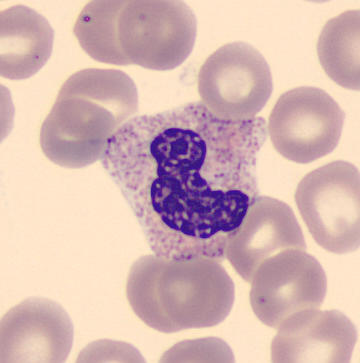 Morphology — segmented neutrophil.
Preparation: May Grünwald-Giemsa stain. Peripheral blood film.